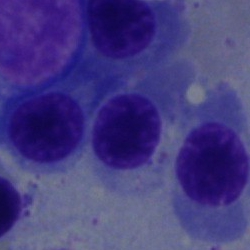

Q: What cell is this?
A: This is a normoblast.